Bone marrow smear
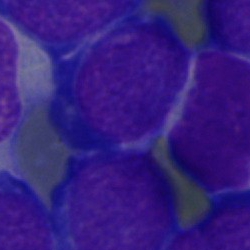Classification: blast.